May-Grünwald-Giemsa/Pappenheim stain; bone marrow smear
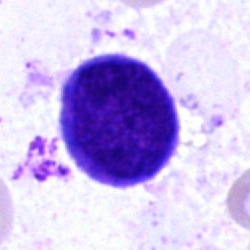Cell = blast.